Bone marrow smear
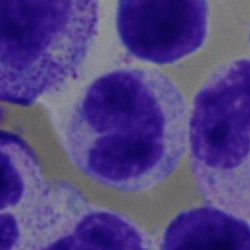

A stab cell.